40× objective, oil immersion; field centered on one cell; bone marrow aspirate smear
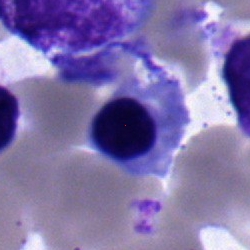
Specimen: bone marrow aspirate smear.
Morphological class: nucleated red cell.
Lineage: erythroid.